Brightfield, 40× oil-immersion objective; bone marrow smear.
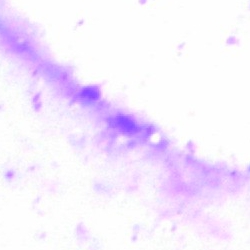

Morphology → artefact.